Bone marrow aspirate smear.
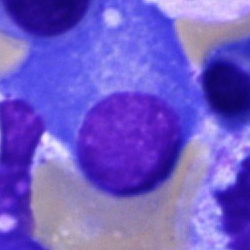Cell = plasma cell.